Peripheral blood smear: 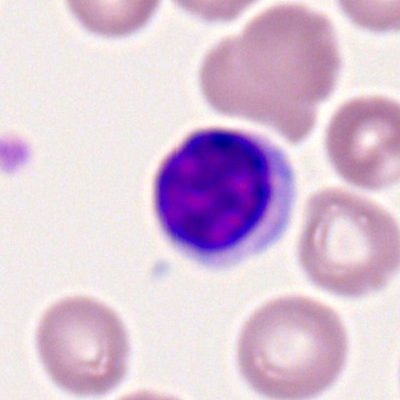
Specimen: peripheral blood film.
Cell: typical lymphocyte.
Lineage: lymphoid.